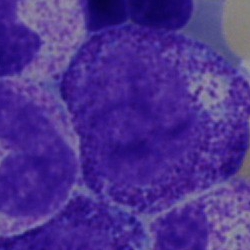 Q: What type of cell is this?
A: Myelocyte.